Brightfield, 40× oil-immersion objective; bone marrow aspirate smear
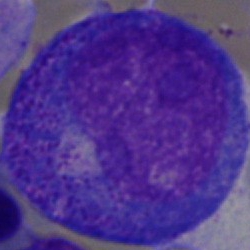Q: What cell is this?
A: A progranulocyte.